Bone marrow aspirate smear
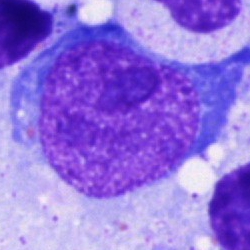Morphology → proerythroblast.